Bone marrow aspirate smear
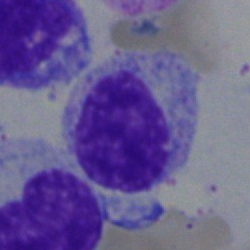
Q: What is shown here?
A: This is a myelocyte.